Bone marrow smear. Brightfield, 40× oil-immersion objective — 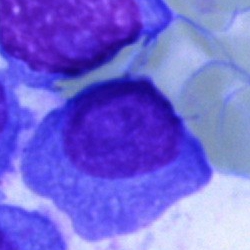

A plasma cell.